Brightfield microscopy, 40× oil immersion. Bone marrow aspirate smear: 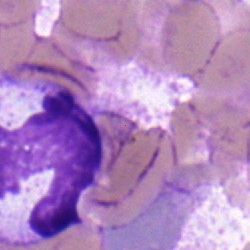

Showing a segmented neutrophil.